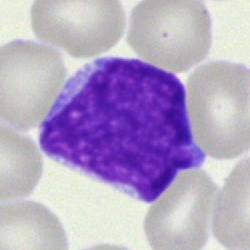
Morphology consistent with a blast cell.